Bone marrow aspirate smear. Image size 250×250
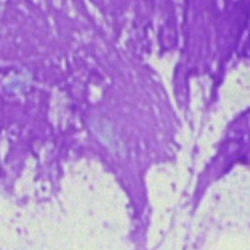

Cell at the center identified as an artifact.